Bone marrow smear
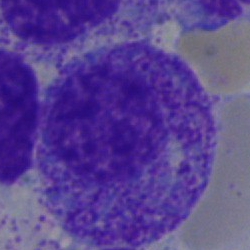

{"cell_type": "myelocyte"}